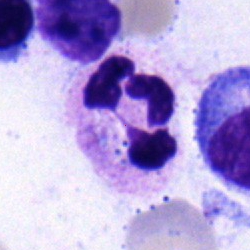

The cell shown is a polymorphonuclear neutrophil.